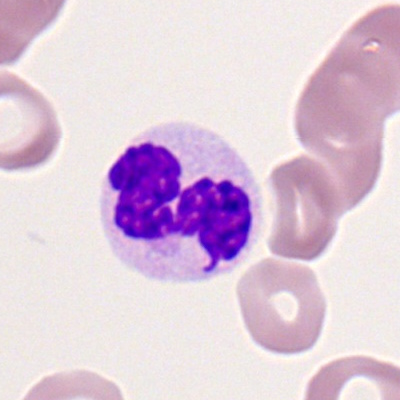 Impression — polymorphonuclear neutrophil.